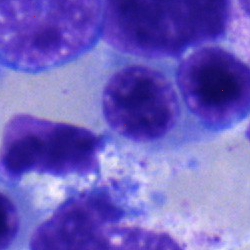Cell type: erythroblast.